Bone marrow smear: 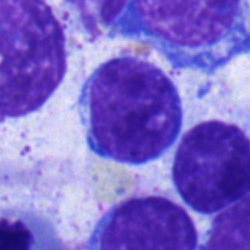 Morphology consistent with a lymphocyte.